Bone marrow smear · 40× oil immersion.
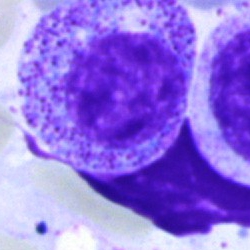 Impression → myelocyte.